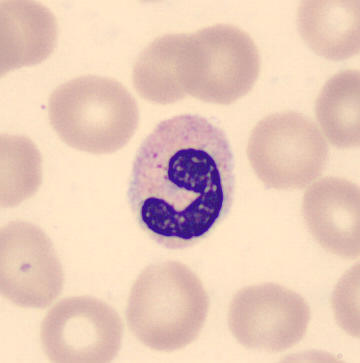
Image: Peripheral blood smear. The cell shown is a band neutrophil.